250×250 px; bone marrow aspirate smear
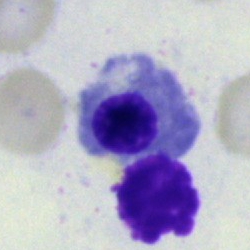 Morphology consistent with a nucleated red cell.